40× oil immersion; bone marrow aspirate smear — 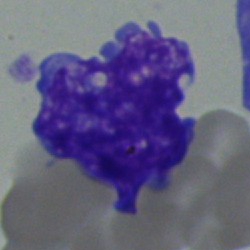
Cell type — blast cell.